250×250 px. Bone marrow smear — 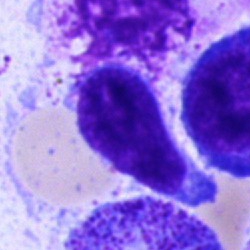 A lymphocyte.